MGG-stained · bone marrow aspirate smear.
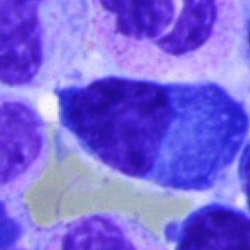

The morphological class is plasmacyte.